Bone marrow smear. May-Grünwald-Giemsa/Pappenheim stain — 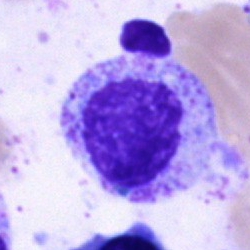
The cell shown is a myelocyte.